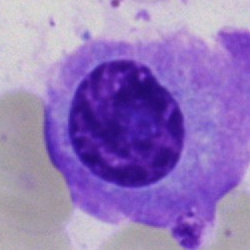

Q: What is the morphological classification of this cell?
A: It is a plasma cell.